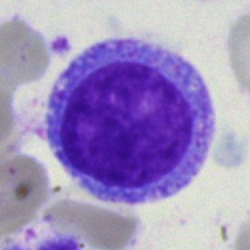Q: Identify the cell.
A: Blast.